Bone marrow smear · 250×250 px — 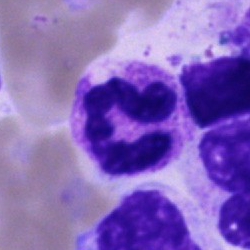

Morphology — polymorphonuclear neutrophil.